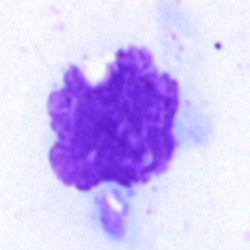

Q: What is shown here?
A: It is an artefact.